May-Grünwald-Giemsa stain. Bone marrow aspirate smear.
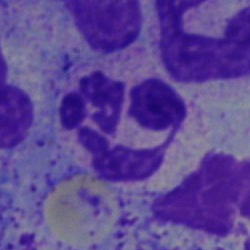 {"cell_type": "neutrophil (segmented)", "lineage": "myeloid"}